Pappenheim-stained. Bone marrow smear:
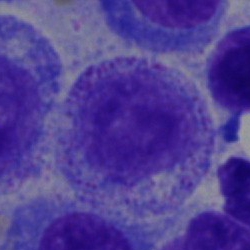 Cell = promyelocyte.